Bone marrow smear · cell of interest centered in the field: 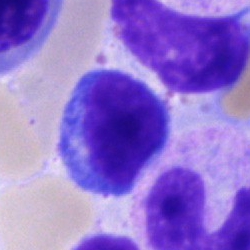

The cell shown is a lymphocyte.